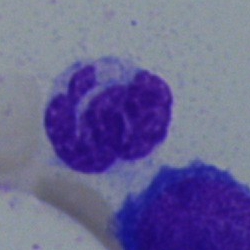
Morphological class — monocyte.